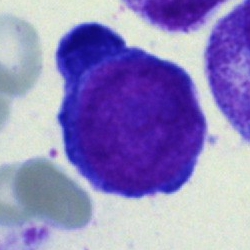
Specimen: bone marrow aspirate smear.
Morphological class: pronormoblast.
Lineage: erythroid.